May-Grünwald-Giemsa/Pappenheim stain. 250 by 250 pixels. Bone marrow aspirate smear:
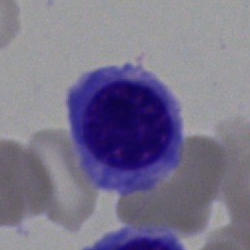

Morphological class = nucleated red cell.